Bone marrow smear:
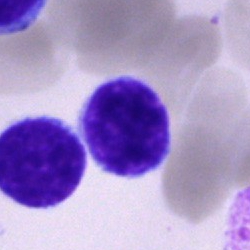 {"cell_type": "lymphocyte", "lineage": "lymphoid"}